Bone marrow aspirate smear
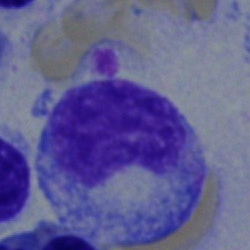
Q: What type of cell is this?
A: A metamyelocyte.